Bone marrow smear.
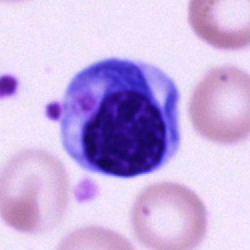
The cell is nucleated red blood cell.